40× objective, oil immersion; bone marrow aspirate smear: 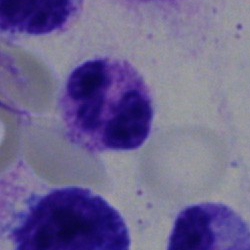Classification — neutrophil (segmented).